Cropped around one cell · MGG-stained · bone marrow aspirate smear — 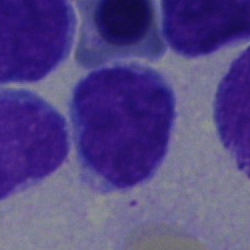Morphology — lymphocyte.